Bone marrow smear · brightfield, 40× oil-immersion objective · Pappenheim-stained:
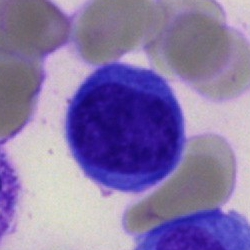
Q: What is shown here?
A: Monocyte.